Bone marrow smear.
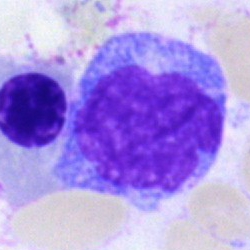

Morphology consistent with a monocyte.